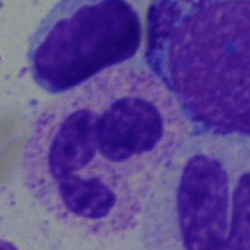
The cell shown is a polymorphonuclear neutrophil.